Bone marrow smear; brightfield, 40× oil-immersion objective; field centered on one cell:
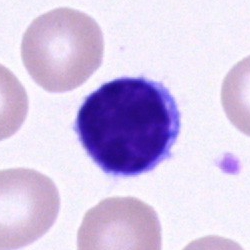 Lymphocyte.